Bone marrow aspirate smear · single-cell crop · image size 250×250 — 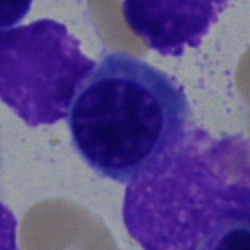 A normoblast.